250×250 · bone marrow smear
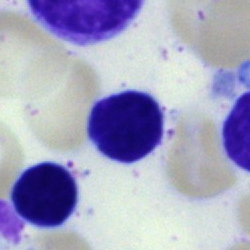

Cell at the center identified as a lymphocyte.